Bone marrow smear. 40× oil immersion — 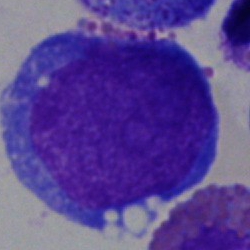

Q: Identify the cell.
A: Blast cell.